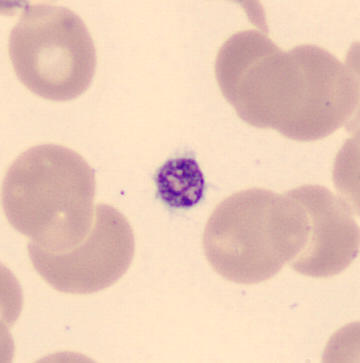 Acquisition: Image size 360×363. MGG stain. Peripheral blood film. Identified as a thrombocyte.